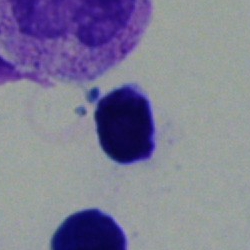
Q: What is shown here?
A: This is a lymphocyte.